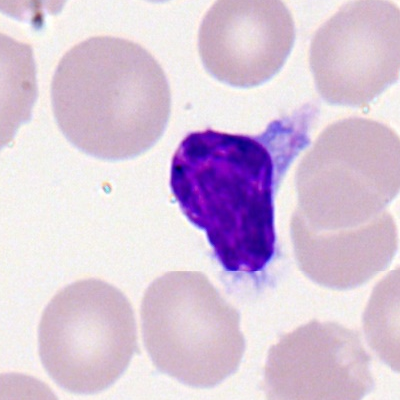
{"cell_type": "lymphocyte"}